Bone marrow smear: 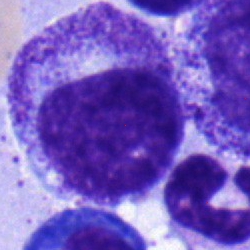

Q: What is shown here?
A: It is a myelocyte.